Bone marrow aspirate smear
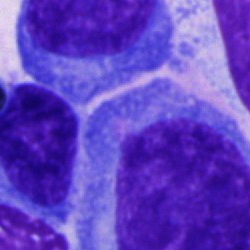

This is a plasma cell.